Bone marrow aspirate smear; 40× oil immersion — 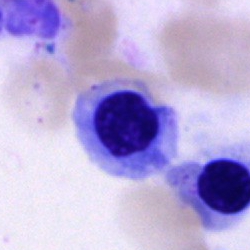

Q: Identify the cell.
A: Erythroblast.